Bone marrow aspirate smear; Pappenheim-stained.
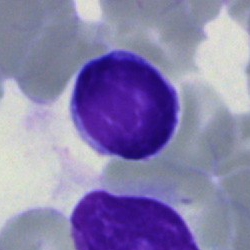Morphology consistent with a lymphocyte.